Bone marrow aspirate smear — 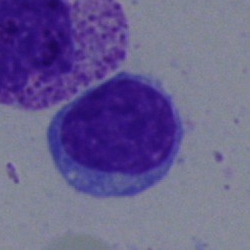 Lymphocyte.